Bone marrow aspirate smear: 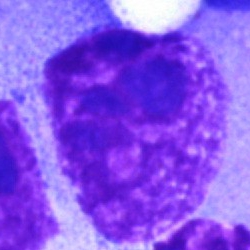Q: What is shown here?
A: It is an artifact.